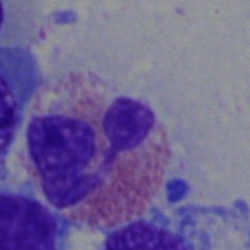

Eosinophil.